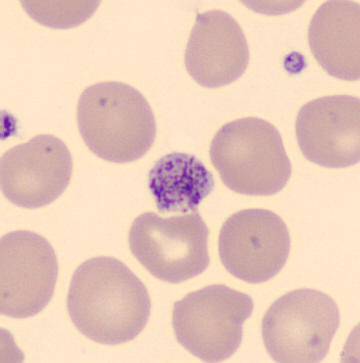

CellaVision DM96; peripheral blood smear; 360×363 px.

Identified as a platelet.